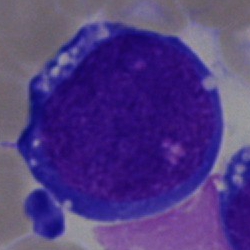

Cell type: blast cell.